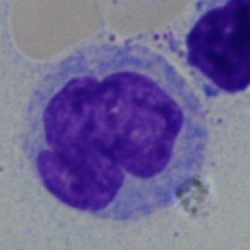

Bone marrow aspirate smear, cell at the center — monocyte.